Bone marrow smear. Brightfield, 40× oil-immersion objective. 250×250 px — 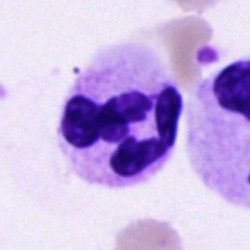

Polymorphonuclear neutrophil.